Bone marrow aspirate smear — 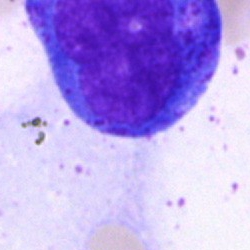

Showing a progranulocyte.